Cell of interest centered in the field. 250×250. Bone marrow aspirate smear
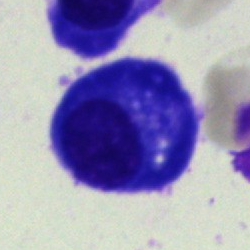

Classification: plasma cell.